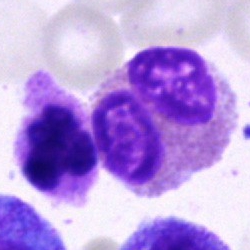
This is an eosinophil.